Cropped around one cell. Bone marrow smear — 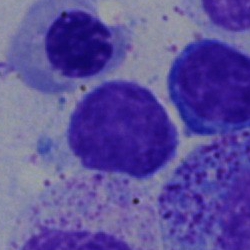
Impression → nucleated red cell.